Bone marrow smear: 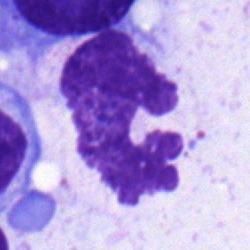 Classification — segmented neutrophil.